Bone marrow smear:
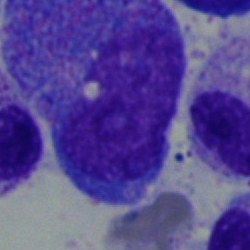
Morphology → progranulocyte.